Bone marrow aspirate smear
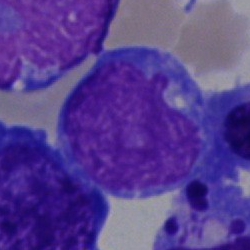
Specimen: bone marrow aspirate smear.
Classification: blast.